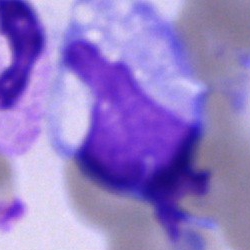

Bone marrow aspirate smear, cell at the center — monocyte.